Bone marrow aspirate smear — 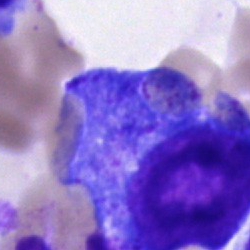

The cell type is progranulocyte.